40× oil immersion. Bone marrow smear. Single-cell crop
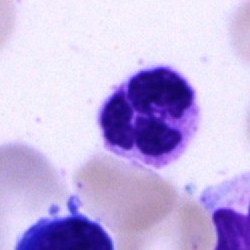
Q: What is the morphological classification of this cell?
A: It is a neutrophil (segmented).